Bone marrow smear — 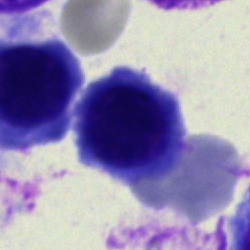
Q: Which cell type is shown here?
A: It is an erythroblast.